Bone marrow aspirate smear: 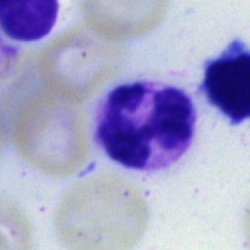

{"cell_type": "segmented neutrophil", "lineage": "myeloid"}